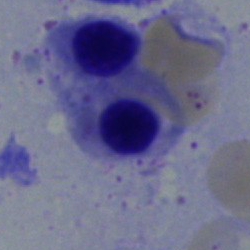Morphological class = nucleated red cell.